100× oil immersion. Field centered on one cell. Peripheral blood smear
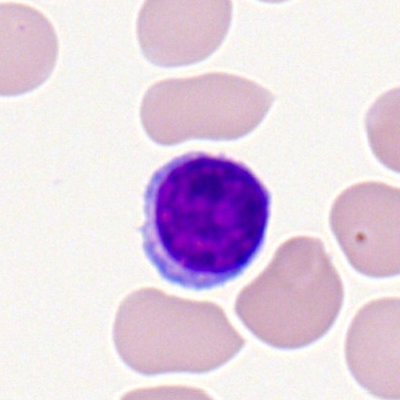

Specimen: peripheral blood film.
Classification: lymphocyte.